Brightfield microscopy, 40× oil immersion. Bone marrow aspirate smear. Cell of interest centered in the field:
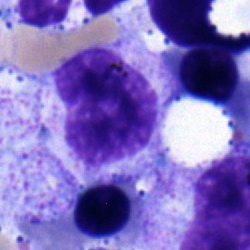 Q: What cell is this?
A: This is a myelocyte.